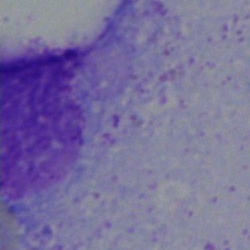

Classification: artefact.